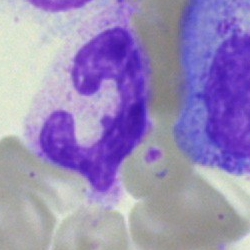
A polymorphonuclear neutrophil on a bone marrow smear.